Bone marrow smear — 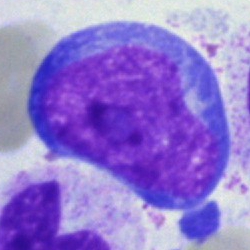The cell type is pronormoblast.